Bone marrow aspirate smear. Image size 250×250 — 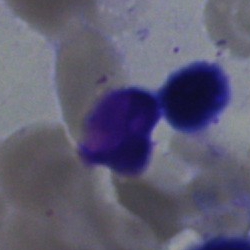 Cell at the center identified as a lymphocyte.